Bone marrow smear; 250 by 250 pixels.
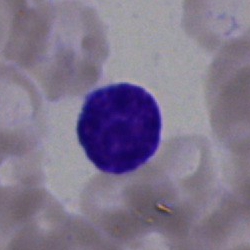Morphology consistent with a lymphocyte.